40× objective, oil immersion · bone marrow smear.
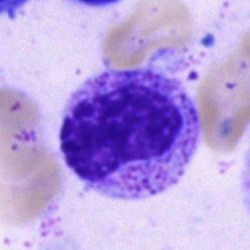 Q: What is shown here?
A: Metamyelocyte.